Bone marrow aspirate smear.
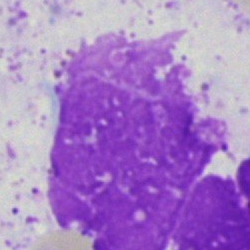 Specimen: bone marrow smear.
Cell: artefact.